Bone marrow smear:
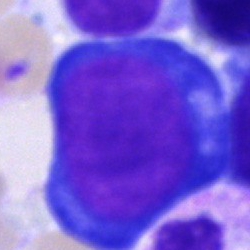

Classification: pronormoblast.